250×250. Bone marrow aspirate smear.
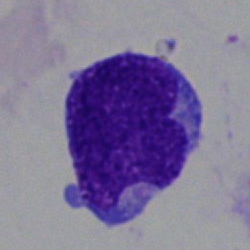 Q: What cell is this?
A: It is a blast cell.